Brightfield, 40× oil-immersion objective. Bone marrow smear — 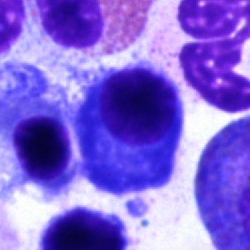
Cell type: plasmacyte.